Bone marrow aspirate smear:
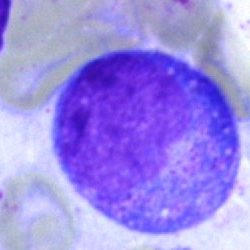

Classification = progranulocyte.